Bone marrow aspirate smear. Pappenheim-stained. Image size 250×250: 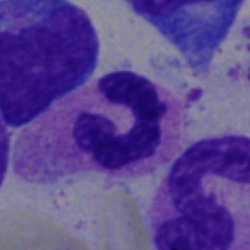

The cell shown is a neutrophil (segmented).